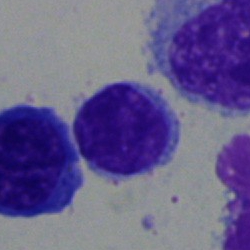Specimen: bone marrow smear.
Morphological class: lymphocyte.